MGG-stained. Imaged on a CellaVision DM96 analyser. Peripheral blood film.
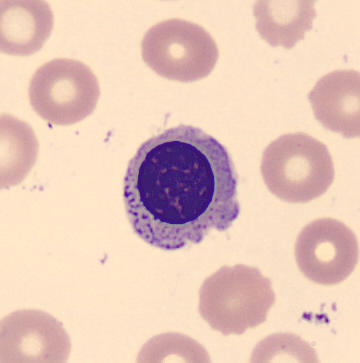
Normoblast.